Cell of interest centered in the field. Bone marrow smear. 250×250 px — 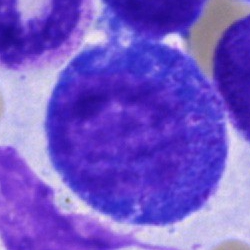
Specimen: bone marrow smear.
Morphological class: progranulocyte.